Field centered on one cell · bone marrow aspirate smear:
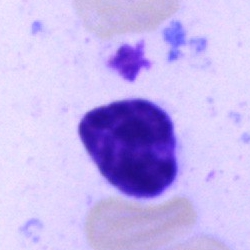Morphology → lymphocyte.